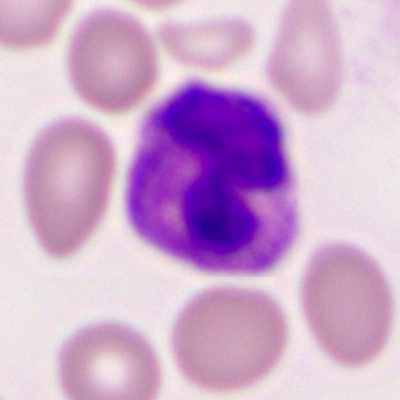 Cell type = segmented neutrophil.